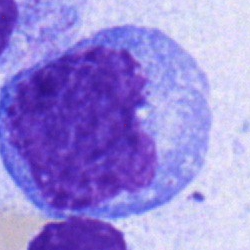Single-cell crop from a bone marrow smear: blast cell.